Bone marrow aspirate smear — 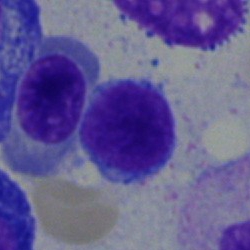

Cell at the center identified as a lymphocyte.